Bone marrow aspirate smear
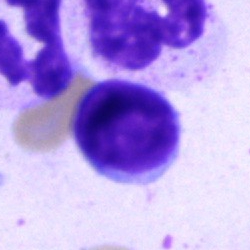
The classification is lymphocyte.